May-Grünwald-Giemsa/Pappenheim stain; bone marrow smear
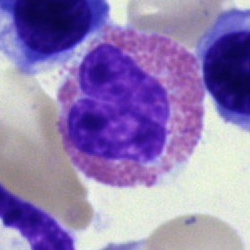
Specimen: bone marrow smear.
Cell: eosinophil.
Lineage: myeloid.